Bone marrow smear.
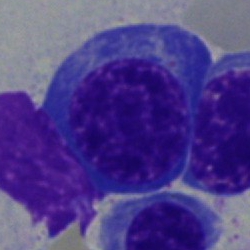
Nucleated red blood cell.